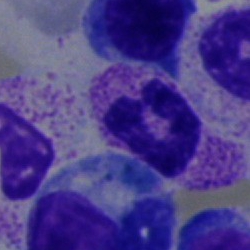
Q: What is shown here?
A: It is a band neutrophil.